Bone marrow smear
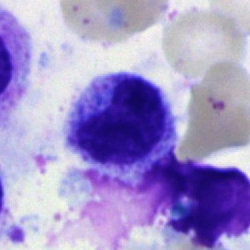 The cell shown is a metamyelocyte.